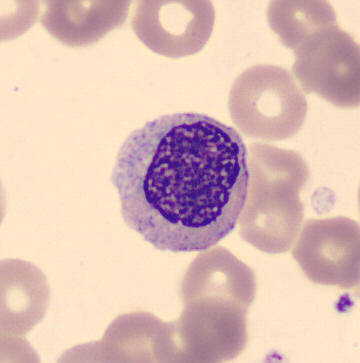

Image: Peripheral blood smear. {"cell_type": "myelocyte"}